Bone marrow aspirate smear; May-Grünwald-Giemsa stain.
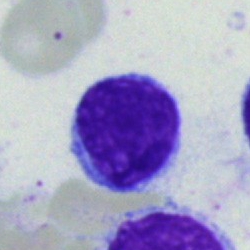 Specimen: bone marrow aspirate smear.
Classification: lymphocyte.
Lineage: lymphoid.